250 by 250 pixels. Bone marrow aspirate smear. May-Grünwald-Giemsa stain
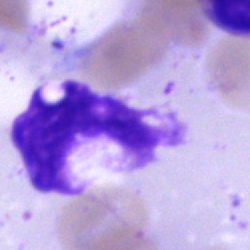
Q: What is shown here?
A: Artefact.